Bone marrow aspirate smear · May-Grünwald-Giemsa stain.
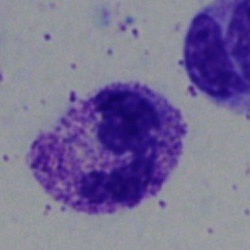
Cell at the center identified as a segmented neutrophil.